Bone marrow aspirate smear · MGG-stained.
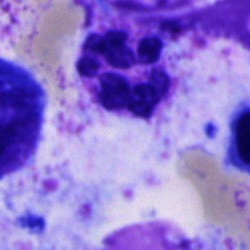 Morphological class — polymorphonuclear neutrophil.